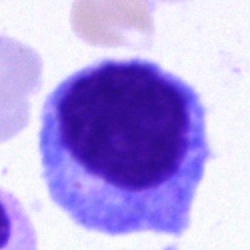
A promyelocyte.